Bone marrow smear:
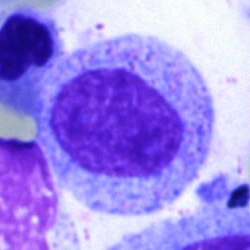Q: Identify the cell.
A: Myelocyte.